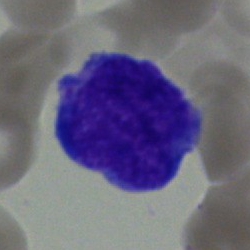

Cell type — blast.